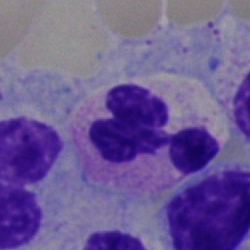

Q: Identify the cell.
A: Segmented neutrophil.